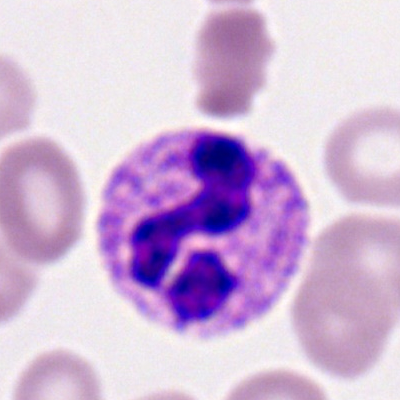 Q: Which cell type is shown here?
A: A neutrophil (segmented).